Imaged on a CellaVision DM96 analyser; peripheral blood smear:
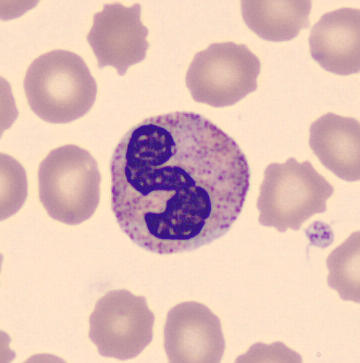
Classification: segmented neutrophil.